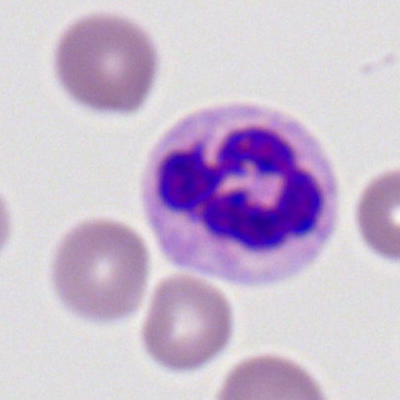
A polymorphonuclear neutrophil on a peripheral blood smear.